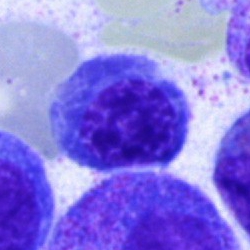

Q: What type of cell is this?
A: It is a nucleated red blood cell.